Bone marrow aspirate smear — 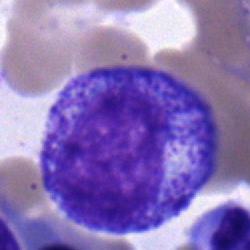

Classification: myelocyte.